Bone marrow aspirate smear · Pappenheim-stained · 250×250 px:
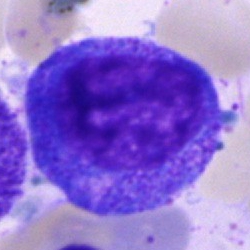Cell: promyelocyte.